Bone marrow aspirate smear · image size 250×250 — 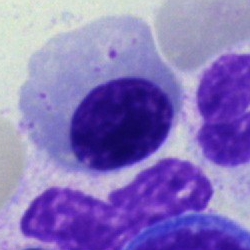 A nucleated red blood cell.